Image size 400×400; 100× objective, oil immersion; peripheral blood smear
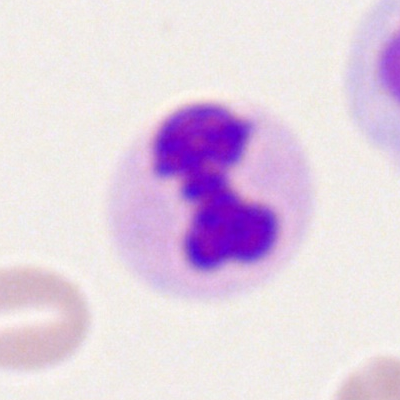

A polymorphonuclear neutrophil.